Bone marrow aspirate smear.
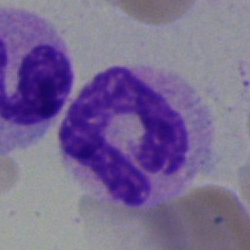

Impression — neutrophil (segmented).